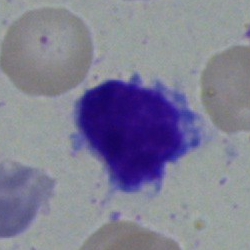
Q: What is the morphological classification of this cell?
A: A lymphocyte.